Bone marrow smear: 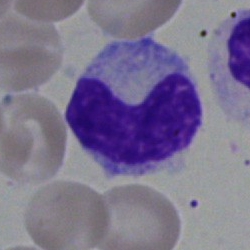 Stab cell.